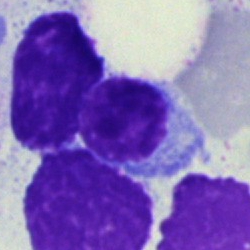 Specimen: bone marrow smear.
Classification: lymphocyte.
Lineage: lymphoid.